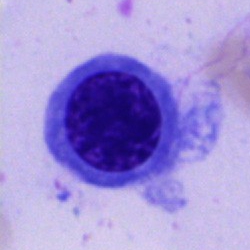Cell type: erythroblast.